Single-cell crop; bone marrow aspirate smear: 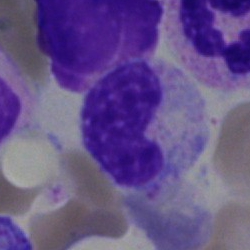
Specimen: bone marrow aspirate smear.
Cell type: band neutrophil.
Lineage: myeloid.